Peripheral blood smear
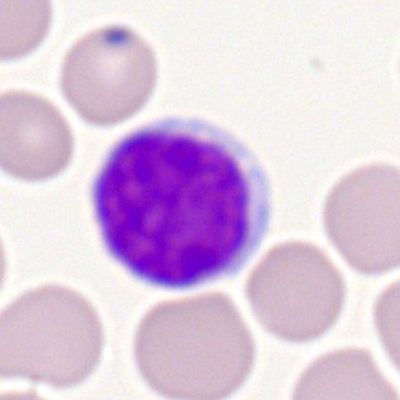 Cell = typical lymphocyte.